Bone marrow smear.
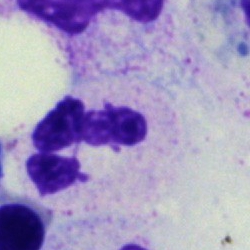
Morphology → neutrophil (segmented).